Bone marrow smear. 250×250. Pappenheim-stained.
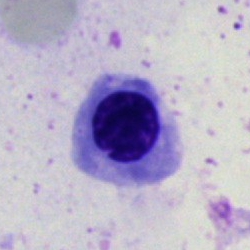 Cell type: erythroblast.